Brightfield microscopy, 40× oil immersion. Cell of interest centered in the field. Bone marrow aspirate smear.
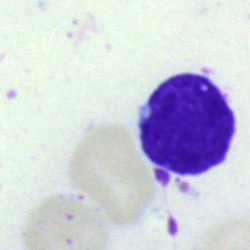 Cell at the center identified as a lymphocyte.